Bone marrow smear. Brightfield microscopy, 40× oil immersion. Cropped around one cell:
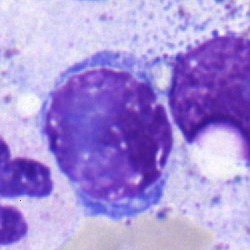 Cell type — nucleated red cell.